Bone marrow aspirate smear
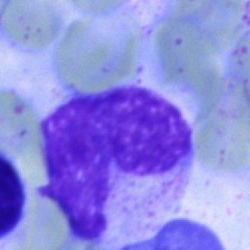 A band neutrophil.